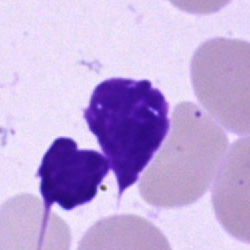Q: What is shown here?
A: It is an artefact.